Bone marrow aspirate smear; 250 by 250 pixels:
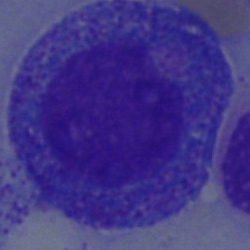

Cell at the center identified as a progranulocyte.